Bone marrow smear — 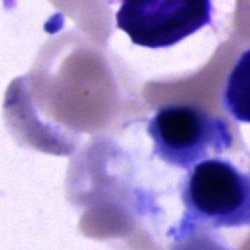 An unidentifiable cell.